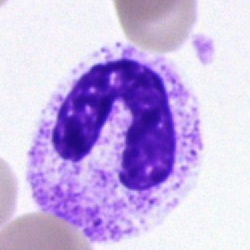

Bone marrow smear showing a segmented neutrophil.